Peripheral blood film: 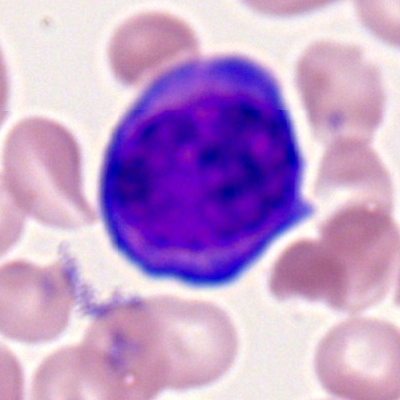 {"cell_type": "myeloblast", "lineage": "myeloid"}